Bone marrow aspirate smear.
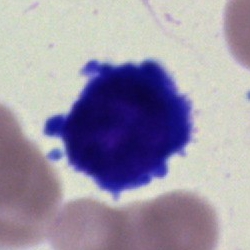
Morphology consistent with a lymphocyte.